250×250; brightfield, 40× oil-immersion objective; bone marrow aspirate smear
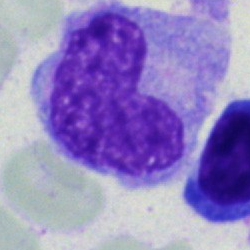
Morphology → monocyte.